Bone marrow smear. 40× objective, oil immersion
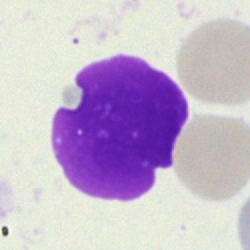 Cell at the center identified as an artefact.